CellaVision DM96 digital cell image · peripheral blood smear.
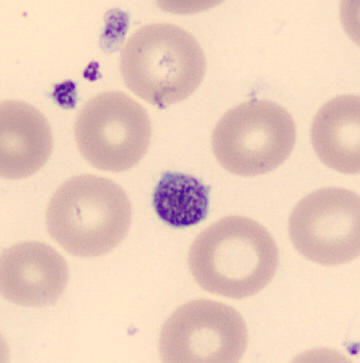

A thrombocyte.